Cell of interest centered in the field. Bone marrow smear.
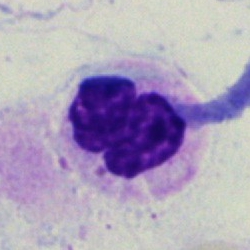The cell shown is a polymorphonuclear neutrophil.